Bone marrow smear
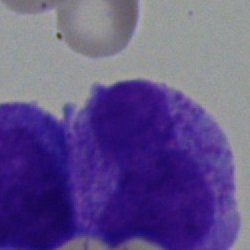

This is a promyelocyte.